Bone marrow aspirate smear.
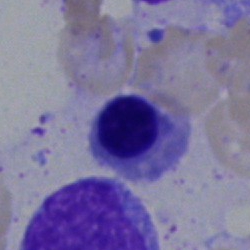The cell shown is a normoblast.